May-Grünwald-Giemsa stain; bone marrow aspirate smear
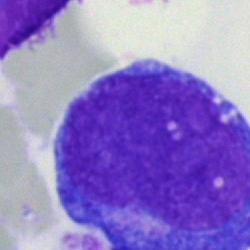Q: What is the morphological classification of this cell?
A: This is a blast.